Pappenheim-stained · bone marrow smear.
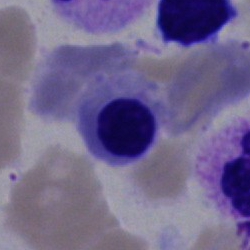 Q: What is shown here?
A: This is a nucleated red cell.